40× objective, oil immersion; 250 by 250 pixels; bone marrow aspirate smear.
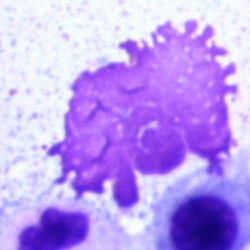

Q: What is shown here?
A: It is an artefact.